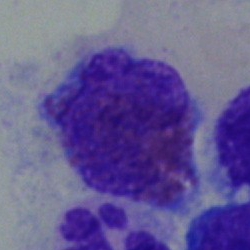 An eosinophilic granulocyte on a bone marrow smear.